Bone marrow smear. 40× objective, oil immersion
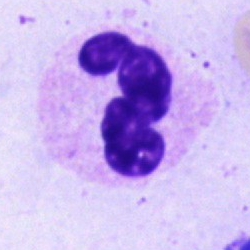Morphological class = neutrophil (segmented).